Bone marrow aspirate smear; single-cell crop; 250×250 px
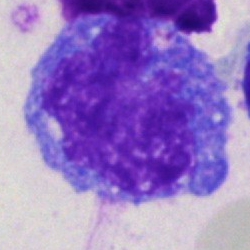
Classification — monocyte.